Bone marrow aspirate smear · brightfield microscopy, 40× oil immersion:
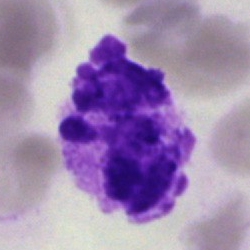

{"cell_type": "artefact"}